Bone marrow aspirate smear:
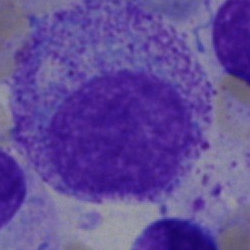{"cell_type": "myelocyte", "lineage": "myeloid"}